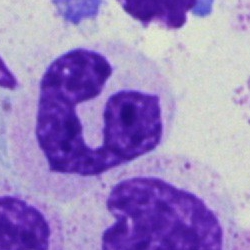

Q: What cell is this?
A: Segmented neutrophil.